Bone marrow aspirate smear:
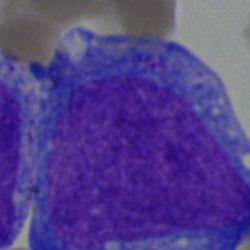A blast cell.